Brightfield microscopy, 40× oil immersion. Field centered on one cell. Bone marrow smear — 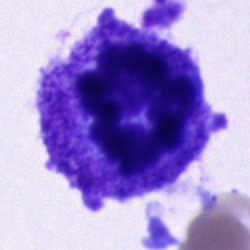

{"cell_type": "progranulocyte", "lineage": "myeloid"}